250 by 250 pixels; 40× oil immersion; bone marrow smear
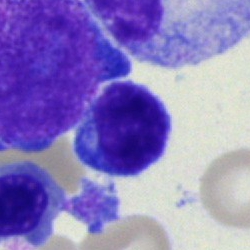{"cell_type": "lymphocyte", "lineage": "lymphoid"}